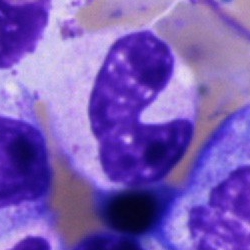{"cell_type": "stab cell"}